Brightfield microscopy, 40× oil immersion. Bone marrow smear:
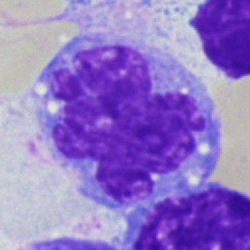

The cell is monocyte.